Pappenheim-stained. Bone marrow aspirate smear
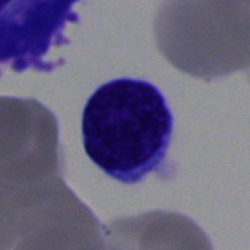 {"cell_type": "lymphocyte", "lineage": "lymphoid"}